May-Grünwald-Giemsa stain · bone marrow smear.
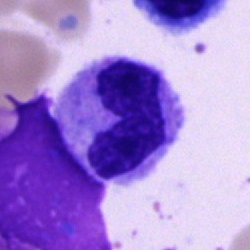Cell type — band-form neutrophil.